Bone marrow aspirate smear. Pappenheim-stained:
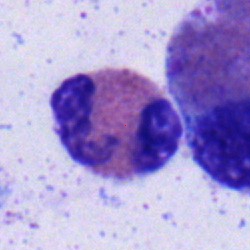

Eosinophilic granulocyte.